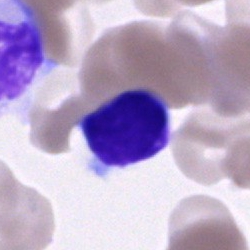 Cell type = lymphocyte.